Bone marrow smear.
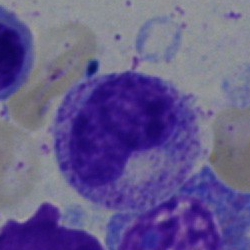

Classification = metamyelocyte.